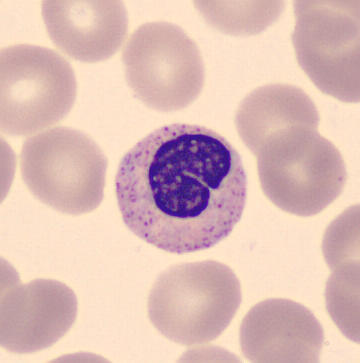Neutrophil (band). Acquisition: Peripheral blood smear. CellaVision DM96.